Bone marrow smear — 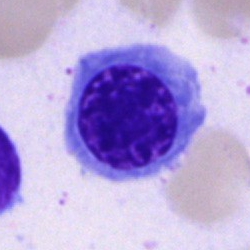
Nucleated red cell.